Peripheral blood smear; May Grünwald-Giemsa stain; cell of interest centered in the field
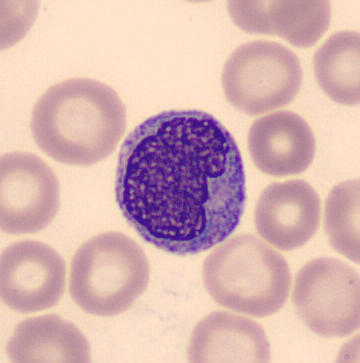 Classification — monocyte.